Bone marrow aspirate smear; 250 by 250 pixels; brightfield, 40× oil-immersion objective.
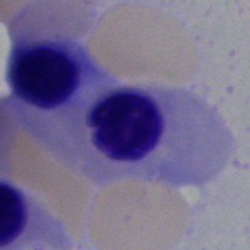
Morphology consistent with a normoblast.